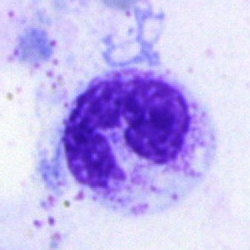
Q: Which cell type is shown here?
A: This is a polymorphonuclear neutrophil.